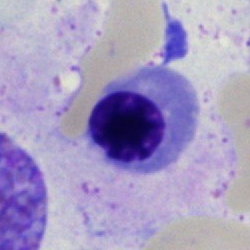

Morphology → normoblast.